Image size 250×250; bone marrow smear: 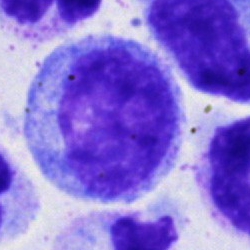Classification = progranulocyte.